Bone marrow smear: 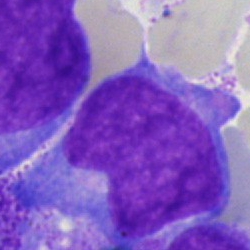 Blast.